Bone marrow smear
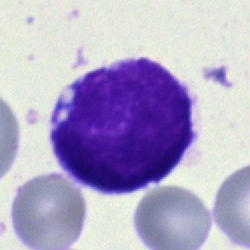

The cell shown is a blast.